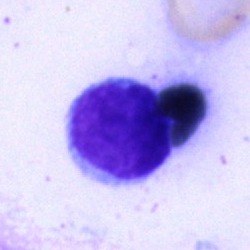 Classification: lymphocyte.